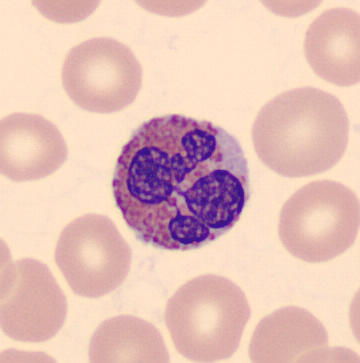Acquisition: Peripheral blood film. Morphology — eosinophilic granulocyte.